40× objective, oil immersion; bone marrow smear; cell of interest centered in the field
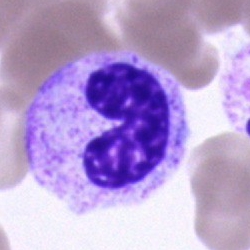A stab cell.